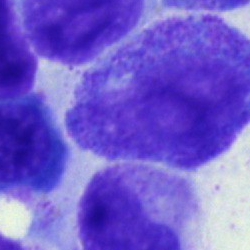Specimen: bone marrow aspirate smear.
Classification: promyelocyte.
Lineage: myeloid.